Bone marrow smear: 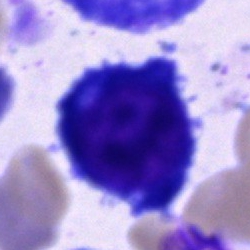

Specimen: bone marrow aspirate smear.
Morphological class: pronormoblast.